Bone marrow smear — 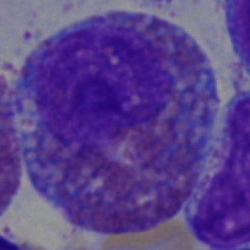

Morphology consistent with an eosinophilic granulocyte.